Bone marrow smear. 250×250 px. Brightfield microscopy, 40× oil immersion: 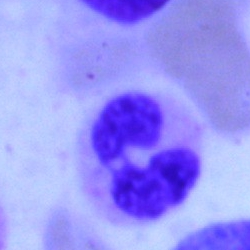
The cell shown is a segmented neutrophil.